Bone marrow smear.
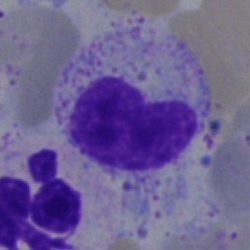
Morphology consistent with a metamyelocyte.